Bone marrow smear
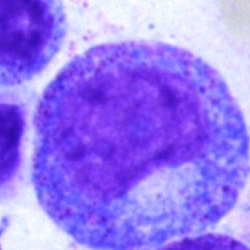 A promyelocyte.